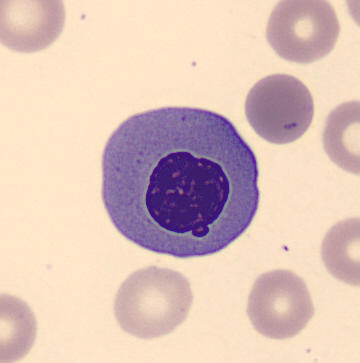The cell shown is an erythroblast.